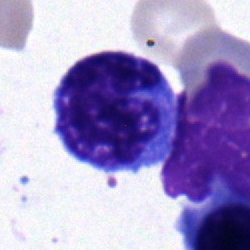

Morphology — monocyte.